Bone marrow smear — 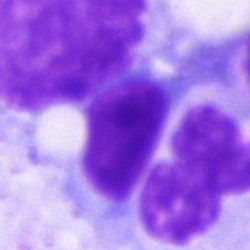

This is an artifact.